Peripheral blood film — 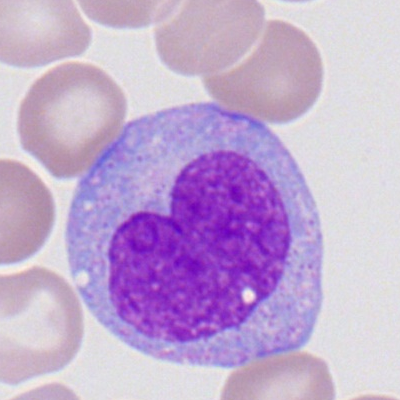 This is a promyelocyte.